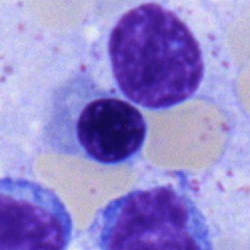A nucleated red blood cell.